Bone marrow aspirate smear.
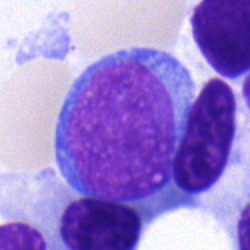
Morphological class: blast cell.